Bone marrow aspirate smear; single-cell crop:
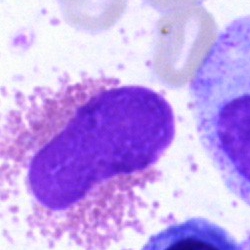
Specimen: bone marrow smear.
Classification: eosinophil.
Lineage: myeloid.